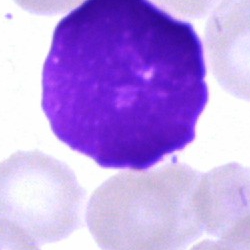Specimen: bone marrow aspirate smear.
Cell: artifact.